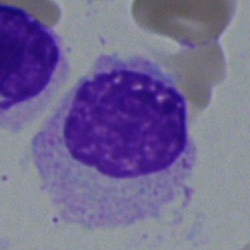 Cell at the center identified as a myelocyte.